Bone marrow smear; brightfield, 40× oil-immersion objective; image size 250×250:
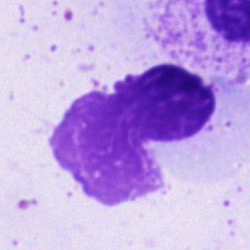Specimen: bone marrow aspirate smear.
Cell type: artefact.